MGG-stained. Bone marrow smear
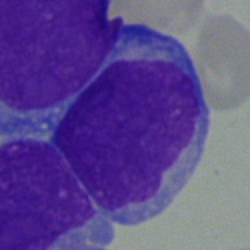Morphology consistent with a blast cell.